Bone marrow smear — 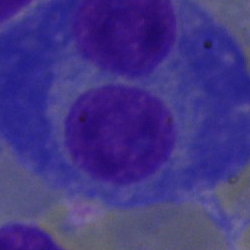
Q: What type of cell is this?
A: This is a plasmacyte.